Bone marrow smear: 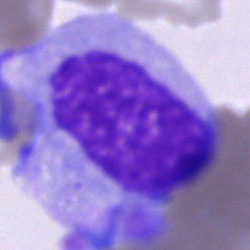
Morphological class = unidentifiable cell.